Bone marrow aspirate smear:
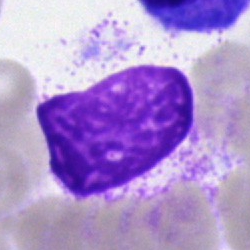
Q: What is shown here?
A: This is an artifact.